Bone marrow aspirate smear: 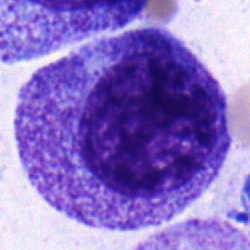

Morphological class — promyelocyte.